Peripheral blood smear.
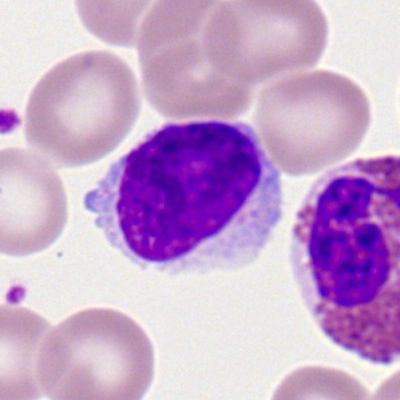
Impression → typical lymphocyte.